Bone marrow smear: 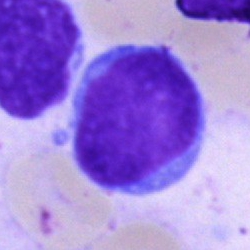

Cell — blast.